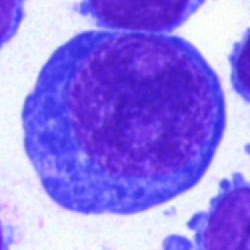 Impression → nucleated red cell.